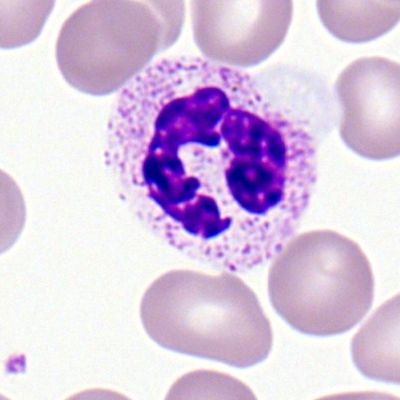 Specimen: peripheral blood smear.
Classification: neutrophil (segmented).
Lineage: myeloid.